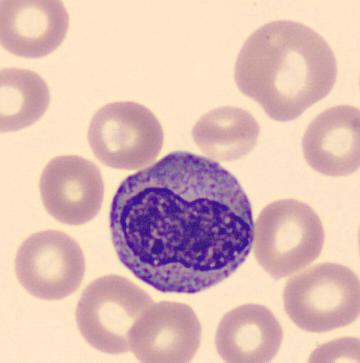

Specimen: peripheral blood smear.
Morphological class: metamyelocyte.

Acquisition: CellaVision DM96 digital cell image.